Bone marrow smear — 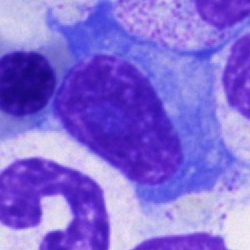 Q: Which cell type is shown here?
A: A plasma cell.